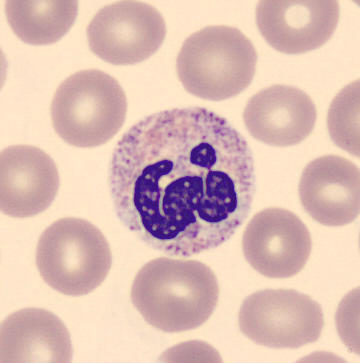Acquisition: Peripheral blood film · May Grünwald-Giemsa stain · 360 by 363 pixels. The cell type is polymorphonuclear neutrophil.